Bone marrow smear: 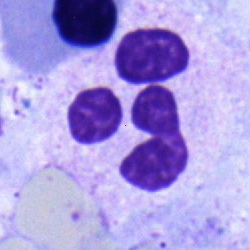
Morphological class — polymorphonuclear neutrophil.